Peripheral blood film
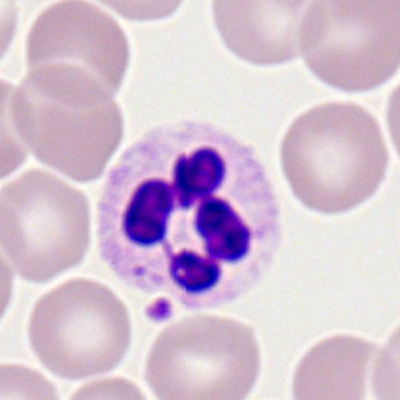Showing a segmented neutrophil.